M8 digital microscope (Precipoint), 100× oil immersion · peripheral blood film: 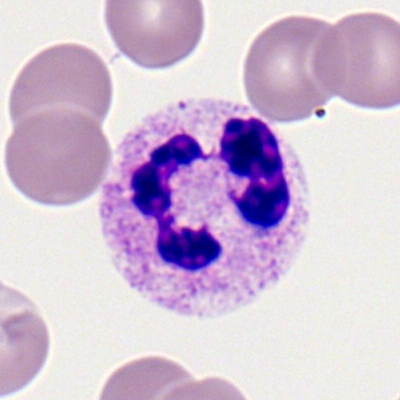

Polymorphonuclear neutrophil.